Bone marrow aspirate smear
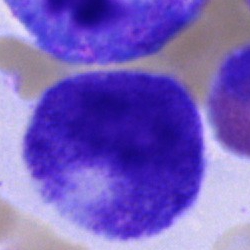 This is a promyelocyte.